Field centered on one cell · 250 by 250 pixels · bone marrow smear — 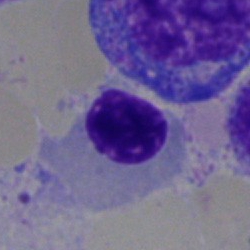Impression → nucleated red blood cell.